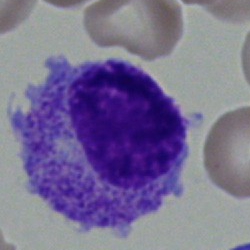
The classification is myelocyte.